Bone marrow aspirate smear — 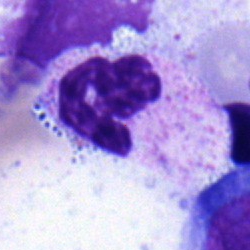
Q: What is the morphological classification of this cell?
A: Polymorphonuclear neutrophil.